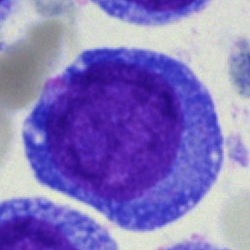Morphology → blast cell.